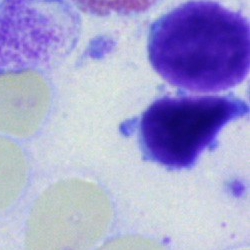
Specimen: bone marrow aspirate smear.
Morphological class: lymphocyte.